Peripheral blood smear: 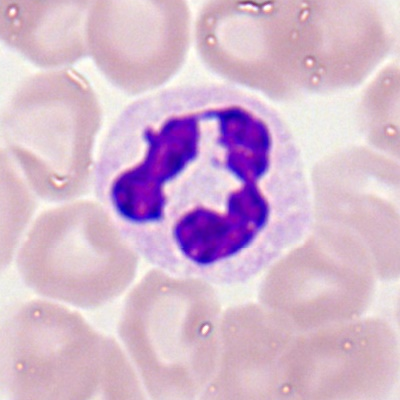 Morphology consistent with a neutrophil (segmented).